Bone marrow smear: 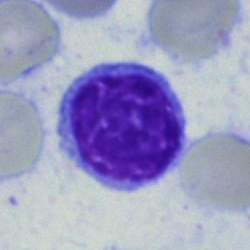 Classification: lymphocyte.